40× oil immersion; bone marrow aspirate smear: 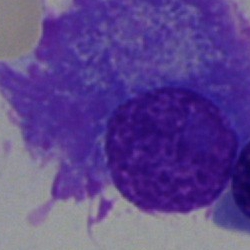A plasma cell.